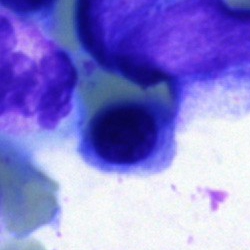
Nucleated red cell.